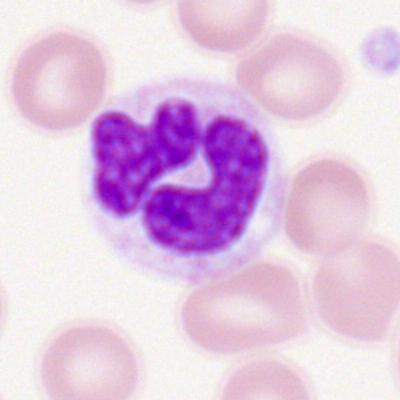

A polymorphonuclear neutrophil on a peripheral blood smear.